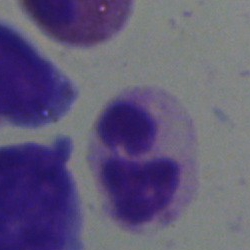
A neutrophil (segmented) on a bone marrow smear.